MGG-stained; bone marrow aspirate smear: 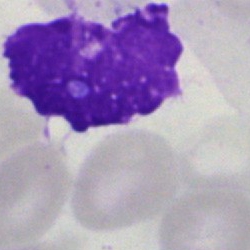
Specimen: bone marrow smear.
Classification: artifact.